Bone marrow aspirate smear; brightfield microscopy, 40× oil immersion — 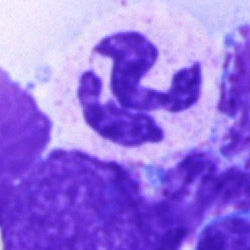 Showing a polymorphonuclear neutrophil.